40× objective, oil immersion · bone marrow smear: 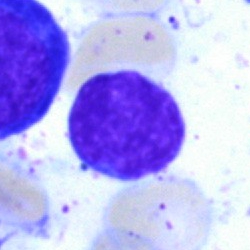
Q: What type of cell is this?
A: It is a lymphocyte.